Bone marrow aspirate smear: 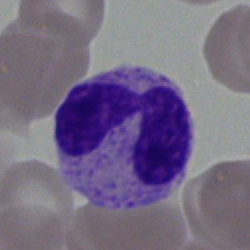
This is a segmented neutrophil.